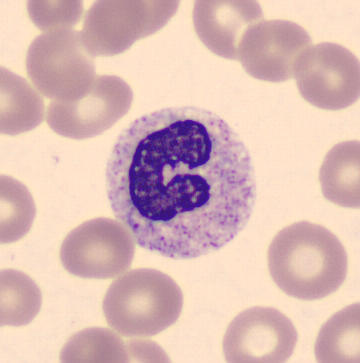Peripheral blood smear.
Q: Which cell type is shown here?
A: It is a band neutrophil.